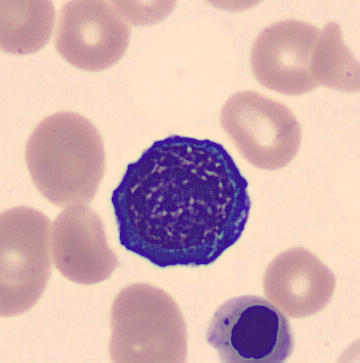

Preparation: Peripheral blood film.

Classification = normoblast.